Bone marrow aspirate smear:
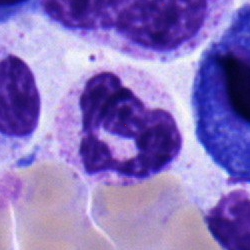 This is a polymorphonuclear neutrophil.